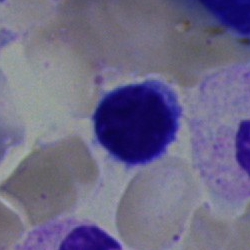The cell type is lymphocyte.